Bone marrow aspirate smear:
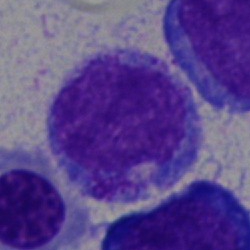Cell type — promyelocyte.